May-Grünwald-Giemsa stain; bone marrow smear; 250 by 250 pixels.
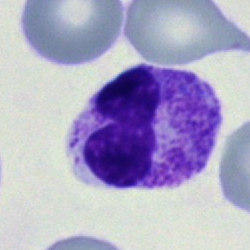
Specimen: bone marrow aspirate smear.
Cell type: band-form neutrophil.
Lineage: myeloid.